Bone marrow aspirate smear; 40× oil immersion — 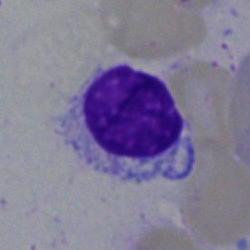
Morphological class = lymphocyte.